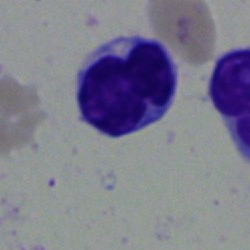Cell type — lymphocyte.